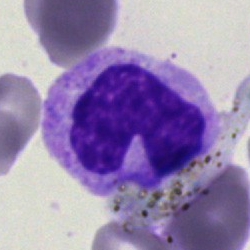

Specimen: bone marrow aspirate smear.
Cell: stab cell.